Bone marrow aspirate smear — 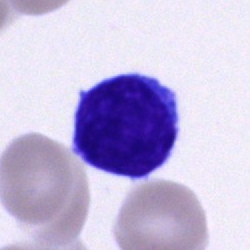 {"cell_type": "lymphocyte", "lineage": "lymphoid"}